Bone marrow smear:
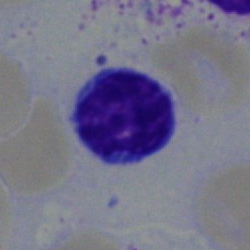
Cell: neutrophil (segmented).